Brightfield, 40× oil-immersion objective. Bone marrow smear: 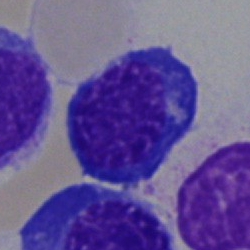

A nucleated red blood cell.